Peripheral blood smear.
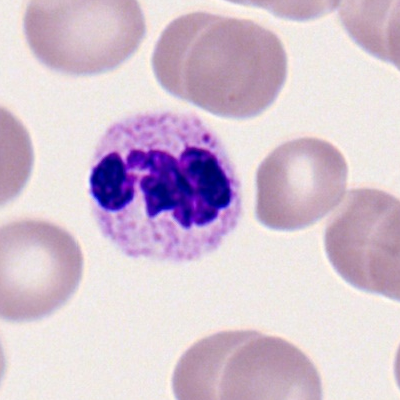Showing a neutrophil (segmented).